Bone marrow aspirate smear; 250×250 px: 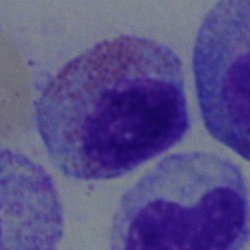 Showing an eosinophilic granulocyte.